Bone marrow aspirate smear — 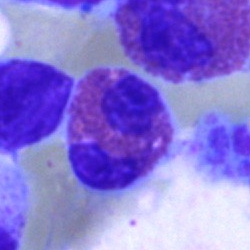

Q: Identify the cell.
A: This is an eosinophil.